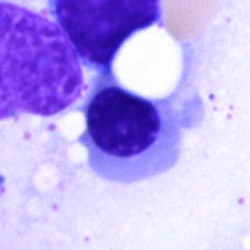

Q: What is the morphological classification of this cell?
A: Nucleated red cell.